Brightfield, 40× oil-immersion objective. Pappenheim-stained. Bone marrow smear: 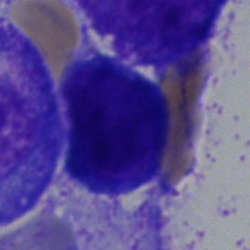Showing an artefact.